400 by 400 pixels; cropped around one cell; peripheral blood smear.
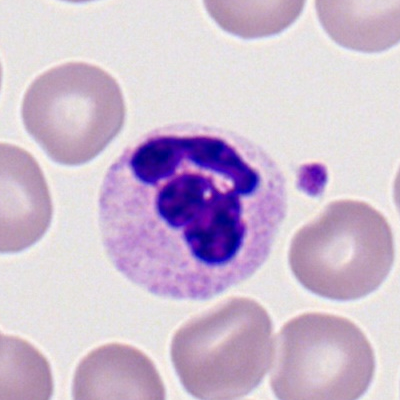{"cell_type": "segmented neutrophil"}